Bone marrow aspirate smear
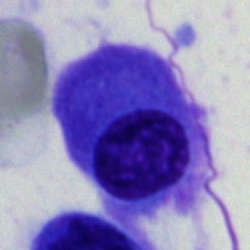 Cell type = plasma cell.